Field centered on one cell. 250×250. Bone marrow smear
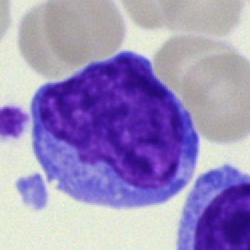Cell at the center identified as a lymphocyte.